Bone marrow aspirate smear
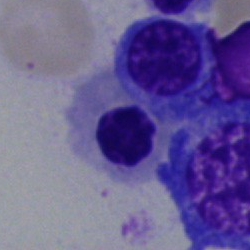 Morphology — nucleated red cell.